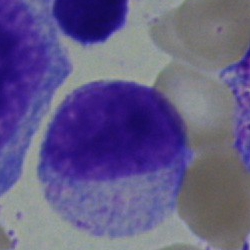Specimen: bone marrow smear.
Cell: myelocyte.
Lineage: myeloid.